40× oil immersion. Bone marrow aspirate smear:
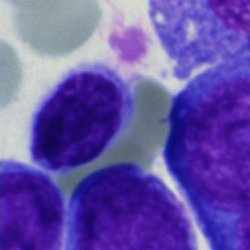
The cell shown is a lymphocyte.